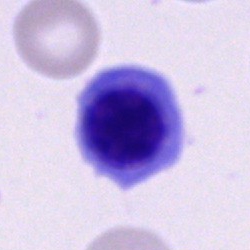Q: What is shown here?
A: It is a normoblast.